Bone marrow aspirate smear. Single-cell crop.
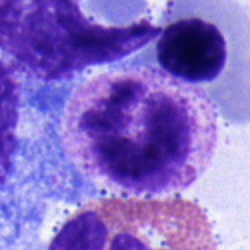

Stab cell.